Bone marrow aspirate smear.
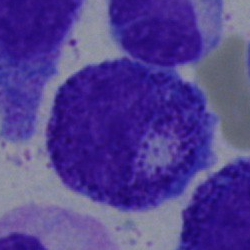
Morphological class = progranulocyte.